Bone marrow aspirate smear: 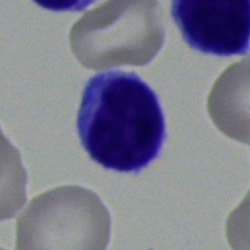

Morphology → lymphocyte.